Bone marrow aspirate smear
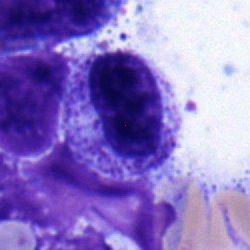Cell — myelocyte.